Bone marrow aspirate smear — 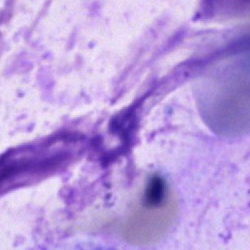 Cell type: artifact.